Bone marrow aspirate smear; 250 by 250 pixels: 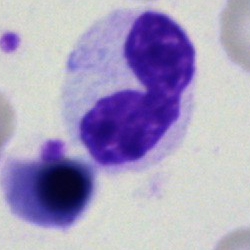
Q: What is the morphological classification of this cell?
A: This is a polymorphonuclear neutrophil.